Image size 250×250. Bone marrow smear. 40× objective, oil immersion.
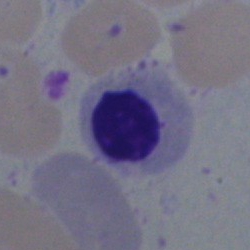Q: What cell is this?
A: Nucleated red cell.